Bone marrow aspirate smear
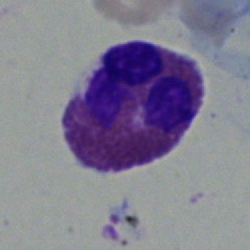

Showing an eosinophil.